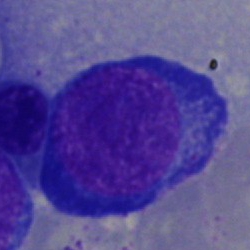 Erythroblast.